250×250 · bone marrow aspirate smear.
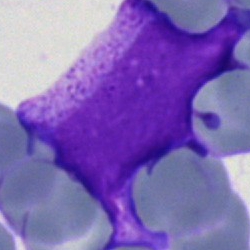
Q: What type of cell is this?
A: This is a blast.